Bone marrow smear; 250×250:
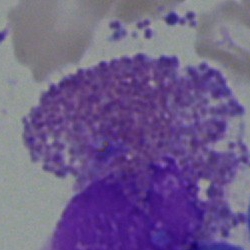Classification = eosinophil.